Bone marrow smear
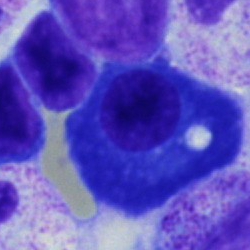

Morphological class: plasmacyte.